Bone marrow aspirate smear:
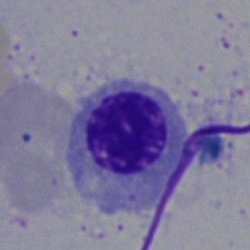{"cell_type": "nucleated red blood cell", "lineage": "erythroid"}